Bone marrow smear · field centered on one cell
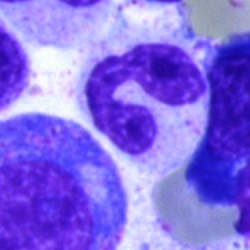A polymorphonuclear neutrophil.